Bone marrow smear:
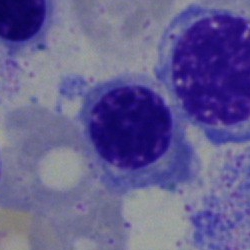 Q: Which cell type is shown here?
A: Normoblast.